Bone marrow smear. Field centered on one cell: 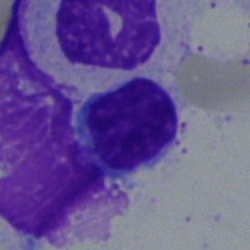 Classification = lymphocyte.